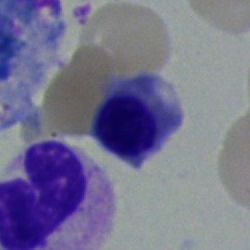
Bone marrow smear showing a normoblast.